Bone marrow aspirate smear: 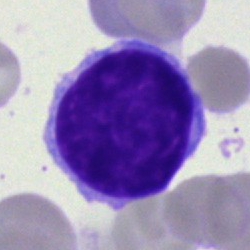

Lymphocyte.